Peripheral blood smear — 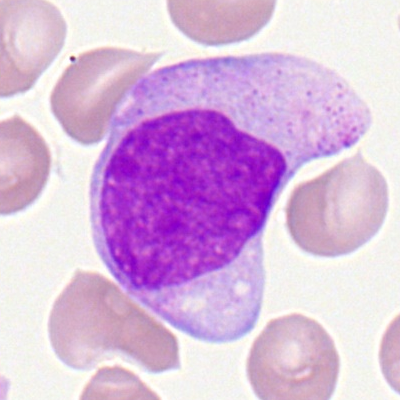

Cell type: monocyte.